Bone marrow aspirate smear. 40× oil immersion.
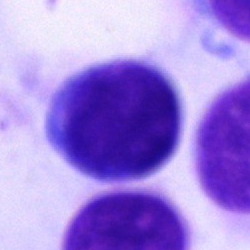

Impression — unidentifiable cell.